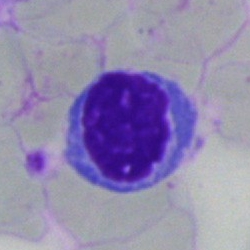 Morphology → erythroblast.